Bone marrow smear.
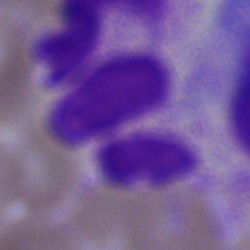 Q: What is shown here?
A: This is an artefact.